Bone marrow aspirate smear:
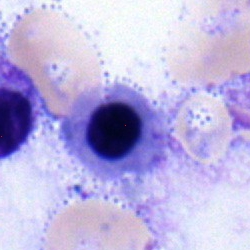Showing an erythroblast.